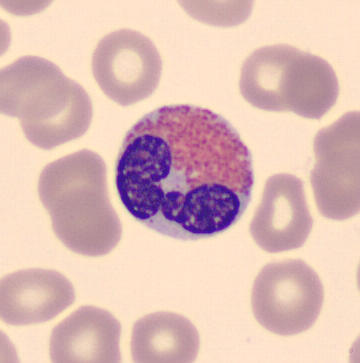 Preparation: Peripheral blood smear. Cell type: eosinophil.